Bone marrow aspirate smear: 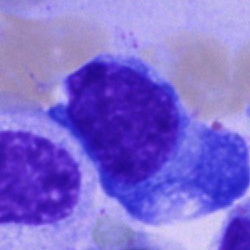
Classification — plasmacyte.